Peripheral blood film
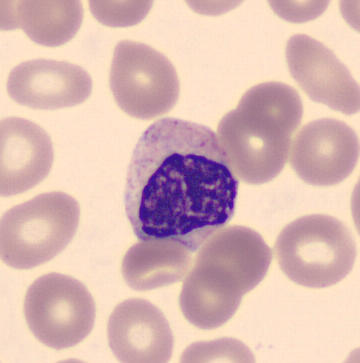

The cell type is metamyelocyte.